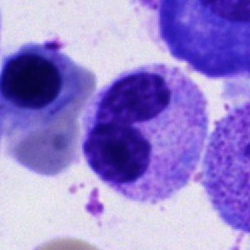
Cell type — polymorphonuclear neutrophil.